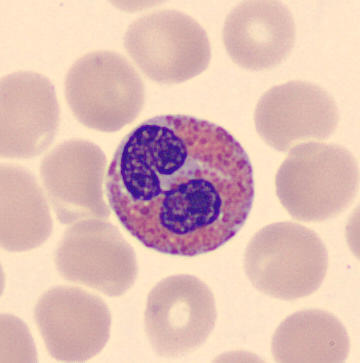 Peripheral blood film.

An eosinophilic granulocyte.